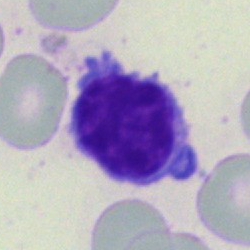 Morphology consistent with a lymphocyte.